Bone marrow aspirate smear: 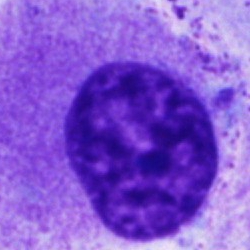Morphology → other cell type.